Bone marrow aspirate smear
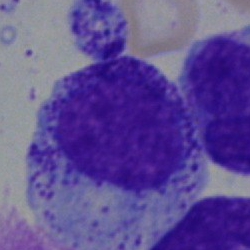Specimen: bone marrow aspirate smear.
Cell type: myelocyte.
Lineage: myeloid.